Bone marrow smear
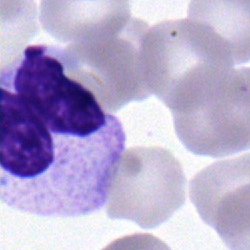 Impression — band neutrophil.